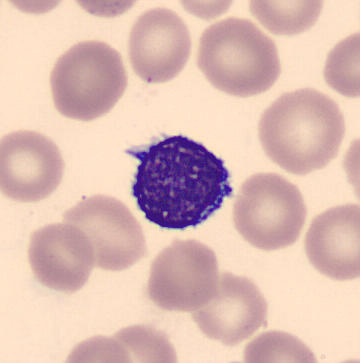
Classification = lymphocyte. Image: May-Grünwald-Giemsa-stained; CellaVision DM96 digital cell image; peripheral blood film.